Bone marrow smear — 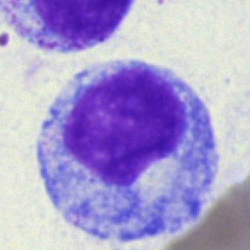
A progranulocyte.